Pappenheim-stained. 250×250 px. Bone marrow aspirate smear:
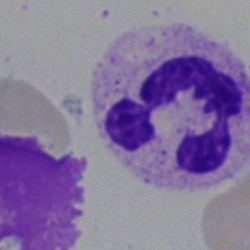Morphology consistent with a segmented neutrophil.